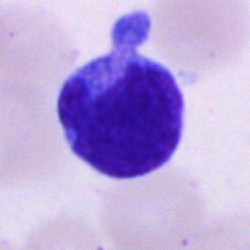Q: Which cell type is shown here?
A: Monocyte.